Bone marrow aspirate smear.
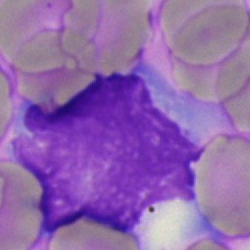
Morphological class = lymphocyte.